May-Grünwald-Giemsa stain; bone marrow aspirate smear.
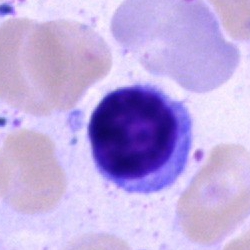
A lymphocyte.